Bone marrow aspirate smear
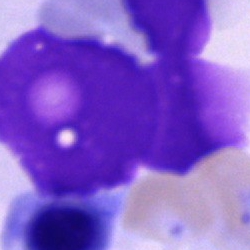Q: What is shown here?
A: Artifact.